40× oil immersion. Bone marrow aspirate smear
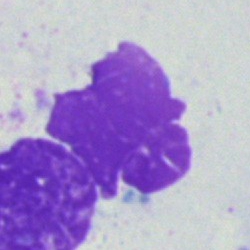

Q: What is shown here?
A: This is an artifact.